Bone marrow smear — 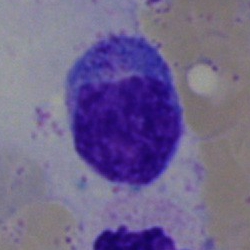
Specimen: bone marrow aspirate smear.
Cell: lymphocyte.